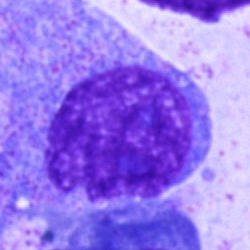 Showing a promyelocyte.